Bone marrow aspirate smear
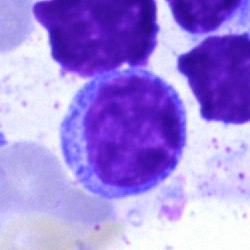
The classification is lymphocyte.